Field centered on one cell; peripheral blood smear
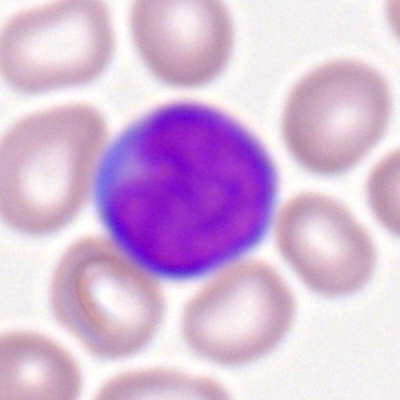
{"cell_type": "myeloid blast", "lineage": "myeloid"}